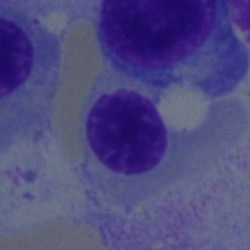
Normoblast.